Pappenheim-stained. 40× oil immersion. Bone marrow aspirate smear — 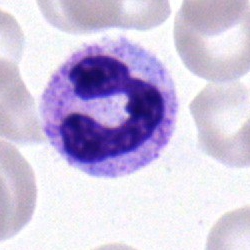The cell shown is a polymorphonuclear neutrophil.